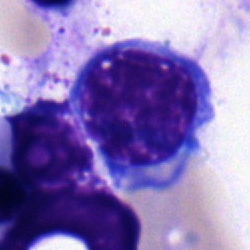
Morphology consistent with a normoblast.